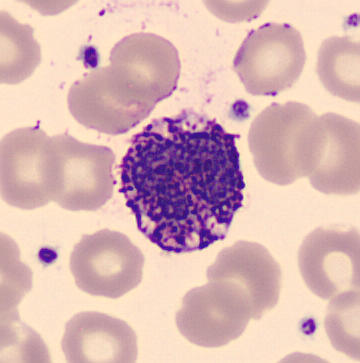Preparation: Peripheral blood smear. This is a basophil.